Peripheral blood smear: 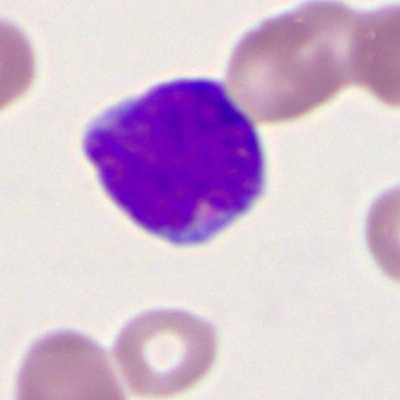
Morphological class = myeloblast.